Peripheral blood smear:
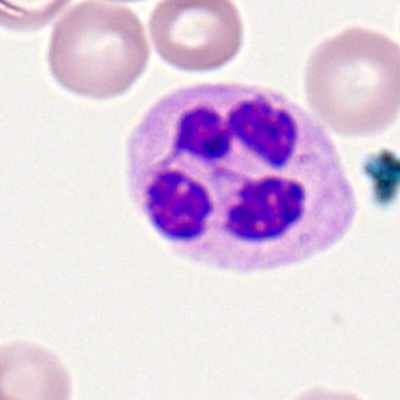

Neutrophil (segmented).